Bone marrow aspirate smear; cropped around one cell:
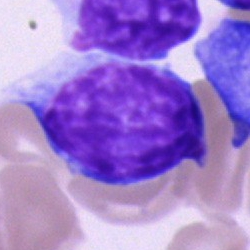 Showing a blast.